Bone marrow aspirate smear: 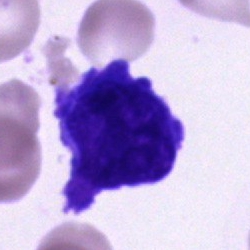

Cell type = unidentifiable cell.